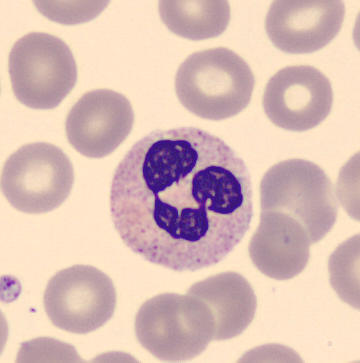Morphological class = segmented neutrophil.